250×250; bone marrow aspirate smear:
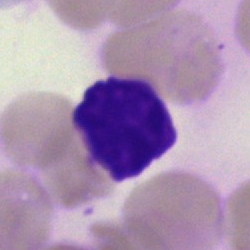{"cell_type": "artifact"}